Bone marrow aspirate smear; image size 250×250:
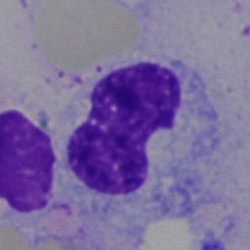{"cell_type": "stab cell"}